Peripheral blood film:
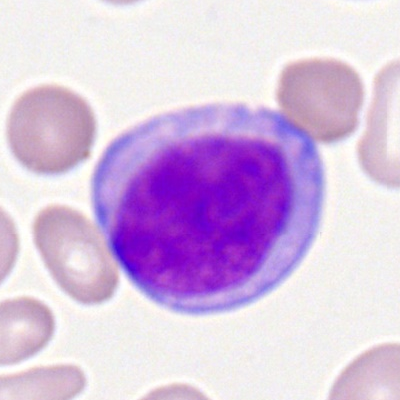 {"cell_type": "myeloid blast"}